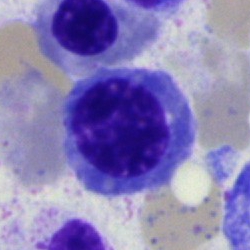
Specimen: bone marrow aspirate smear.
Cell type: normoblast.